May-Grünwald-Giemsa/Pappenheim stain. Bone marrow smear. 250 by 250 pixels
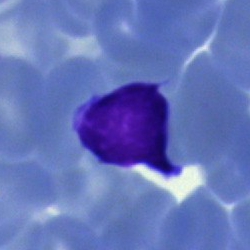Lymphocyte.